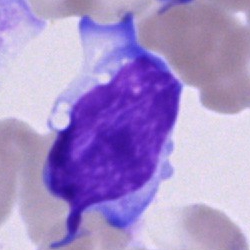 This is a lymphocyte.